Bone marrow aspirate smear — 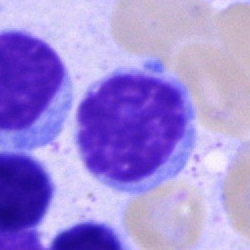
The cell shown is a lymphocyte.